Bone marrow smear.
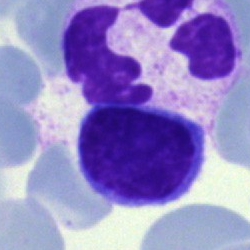 Specimen: bone marrow aspirate smear.
Classification: polymorphonuclear neutrophil.
Lineage: myeloid.